Bone marrow smear:
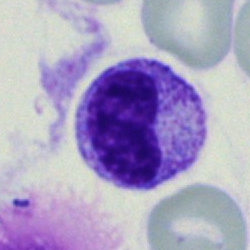
The cell shown is a metamyelocyte.